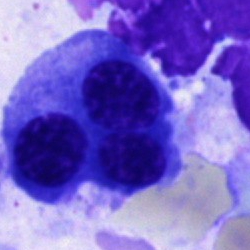
The cell is nucleated red blood cell.